Bone marrow smear
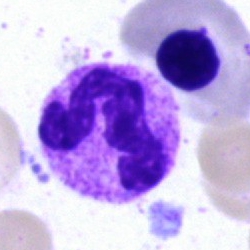

The cell shown is a polymorphonuclear neutrophil.